400 by 400 pixels · peripheral blood film.
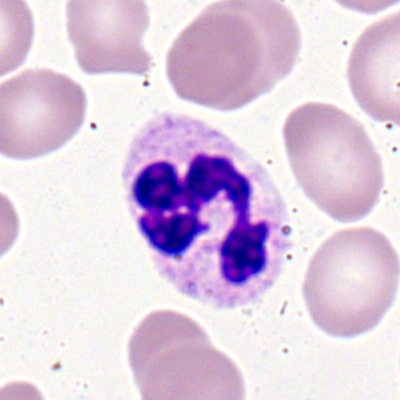 Q: What is shown here?
A: A polymorphonuclear neutrophil.